Bone marrow aspirate smear
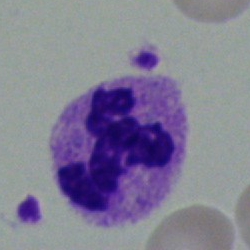 Cell at the center identified as a segmented neutrophil.